May-Grünwald-Giemsa stain; bone marrow aspirate smear: 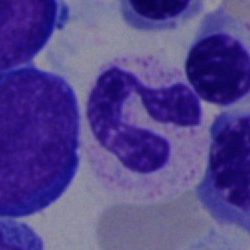
Morphological class = segmented neutrophil.